Bone marrow smear — 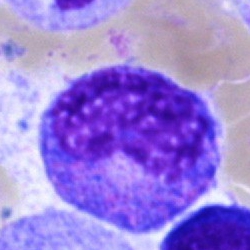
This is a progranulocyte.